Bone marrow smear.
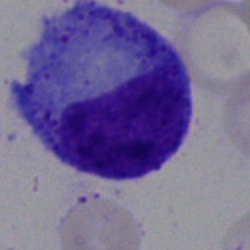A myelocyte.